May-Grünwald-Giemsa/Pappenheim stain · bone marrow smear — 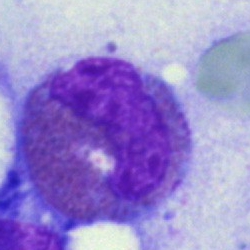
The cell type is eosinophil.